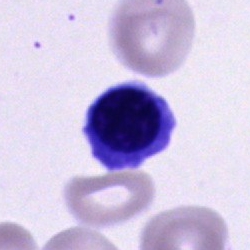

Q: What cell is this?
A: An unidentifiable cell.